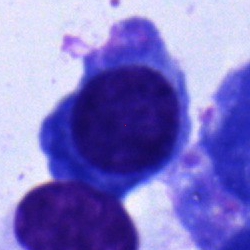Q: What cell is this?
A: A plasma cell.